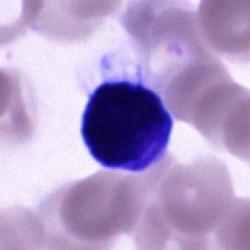 Showing an unidentifiable cell.